Bone marrow smear: 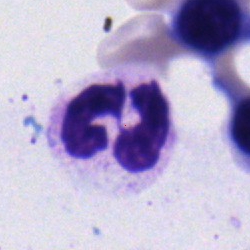 A polymorphonuclear neutrophil.